Bone marrow aspirate smear.
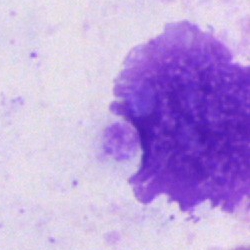
The cell shown is an artefact.